Bone marrow aspirate smear · MGG-stained
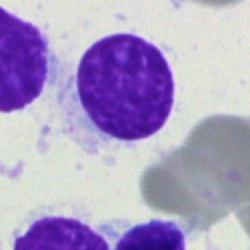 Morphology consistent with a lymphocyte.